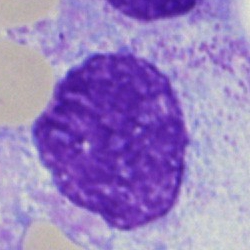

Cell type = artifact.